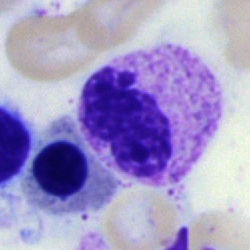
Morphology consistent with a segmented neutrophil.